Peripheral blood smear. Brightfield, 100× oil-immersion objective
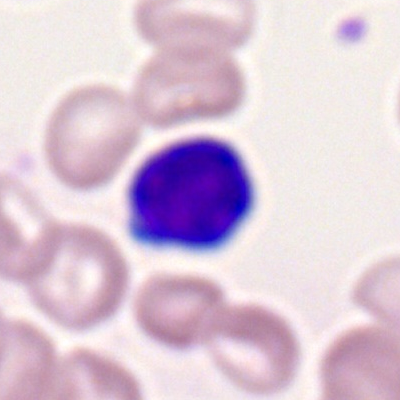 Morphology — lymphocyte.